Bone marrow aspirate smear: 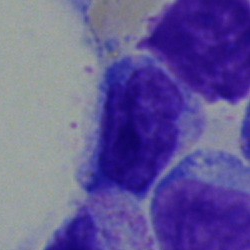

Specimen: bone marrow smear.
Morphological class: lymphocyte.
Lineage: lymphoid.